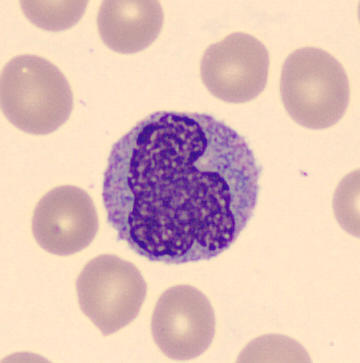
Morphological class: monocyte. Acquisition: Peripheral blood film.